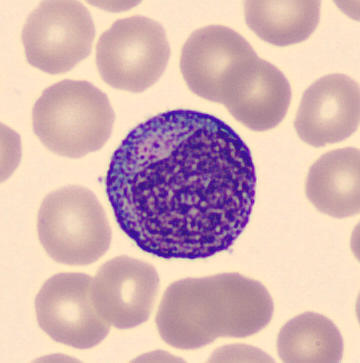
The cell is progranulocyte.